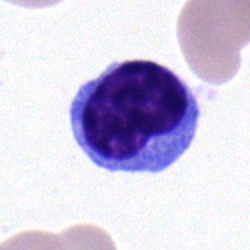Single-cell crop from a bone marrow smear: lymphocyte.